Image size 250×250; May-Grünwald-Giemsa/Pappenheim stain; bone marrow aspirate smear.
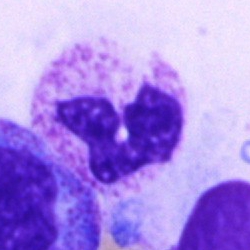
Specimen: bone marrow smear.
Cell type: segmented neutrophil.